Brightfield microscopy, 40× oil immersion. Bone marrow aspirate smear.
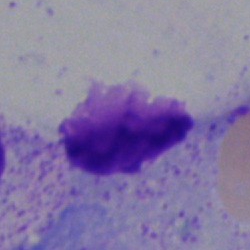 Q: What is shown here?
A: Artifact.